Bone marrow aspirate smear · May-Grünwald-Giemsa stain:
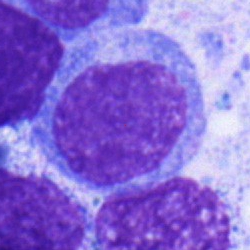Showing a blast cell.